Bone marrow smear · brightfield microscopy, 40× oil immersion · MGG-stained
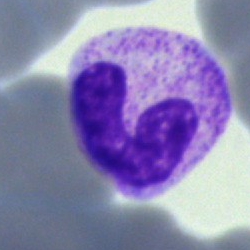
Q: What type of cell is this?
A: Neutrophil (band).